Bone marrow aspirate smear.
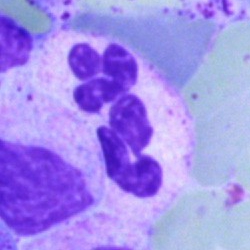

Impression — neutrophil (segmented).